Bone marrow aspirate smear; May-Grünwald-Giemsa/Pappenheim stain:
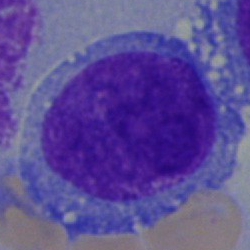

This is a blast.